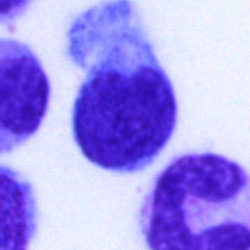
Specimen: bone marrow smear.
Cell: lymphocyte.